Bone marrow smear. Cell of interest centered in the field — 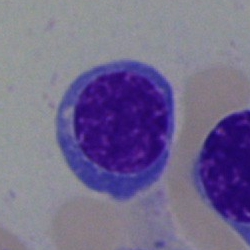Nucleated red blood cell.